Bone marrow aspirate smear · brightfield, 40× oil-immersion objective: 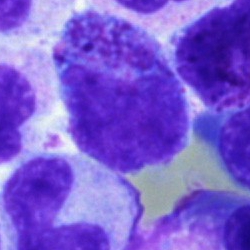
Cell at the center identified as a promyelocyte.